Cell of interest centered in the field. Bone marrow aspirate smear
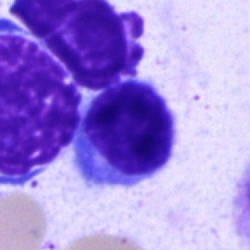The morphological class is lymphocyte.